Bone marrow aspirate smear — 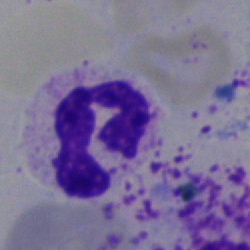 Impression — polymorphonuclear neutrophil.